Bone marrow aspirate smear.
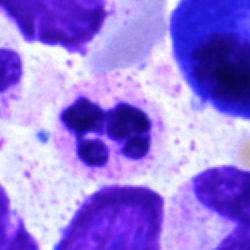Neutrophil (segmented).